May-Grünwald-Giemsa stain; bone marrow aspirate smear — 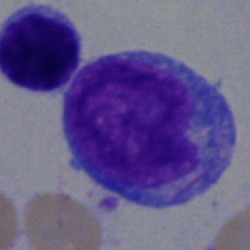 Impression → blast cell.